Bone marrow smear: 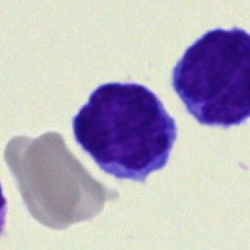

Cell type — lymphocyte.